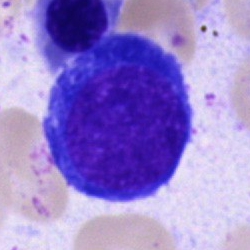 Cell: normoblast.